Bone marrow smear. Pappenheim-stained:
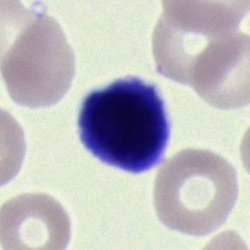The cell shown is a lymphocyte.